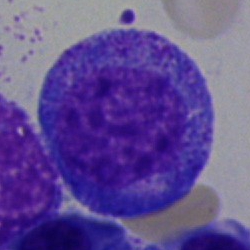
Cell = progranulocyte.